Bone marrow aspirate smear · cropped around one cell:
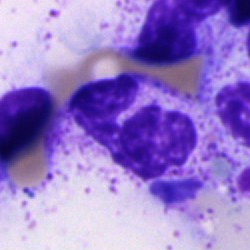 Morphology consistent with a polymorphonuclear neutrophil.